Bone marrow smear
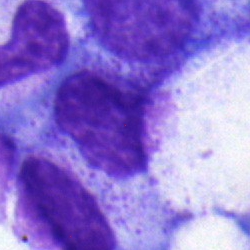

Q: Identify the cell.
A: It is a myelocyte.